40× objective, oil immersion; bone marrow aspirate smear — 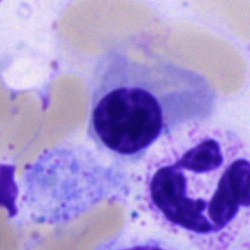 This is a normoblast.